250×250 · bone marrow aspirate smear · cell of interest centered in the field — 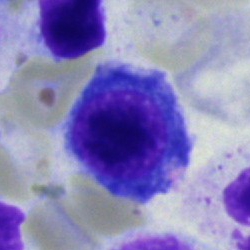 Cell at the center identified as a normoblast.